Brightfield microscopy, 40× oil immersion. Cell of interest centered in the field. Bone marrow smear
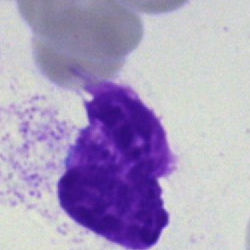
Specimen: bone marrow smear.
Cell: artifact.